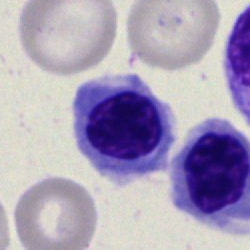This is a nucleated red blood cell.